Cell of interest centered in the field. Bone marrow aspirate smear.
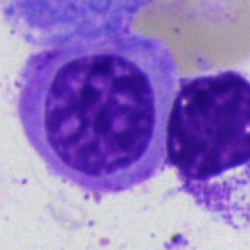
Impression → erythroblast.